Bone marrow smear; 40× objective, oil immersion; May-Grünwald-Giemsa/Pappenheim stain.
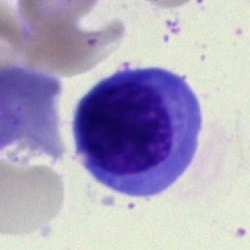 Morphology — normoblast.